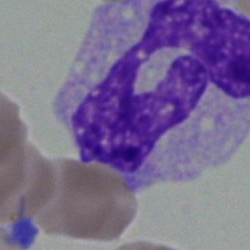 The cell type is monocyte.